Bone marrow smear
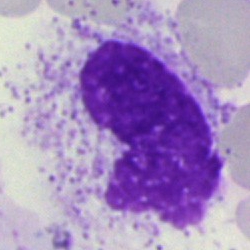
Specimen: bone marrow smear.
Classification: artefact.